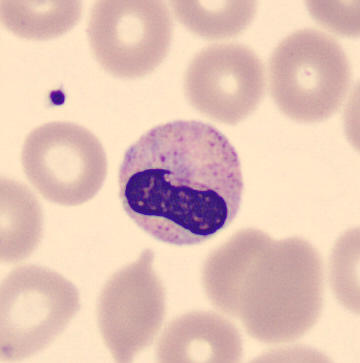
Preparation: Peripheral blood smear.
The cell shown is a band neutrophil.